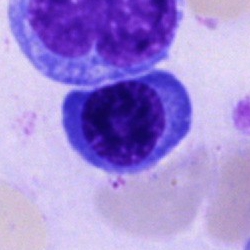 The morphological class is nucleated red cell.